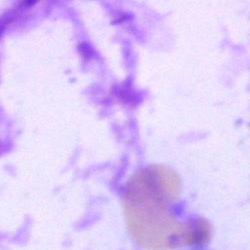

Classification — artifact.